Bone marrow smear.
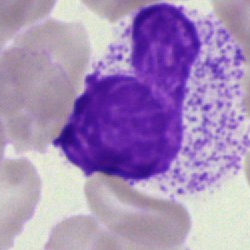Morphology consistent with an artifact.